Peripheral blood smear:
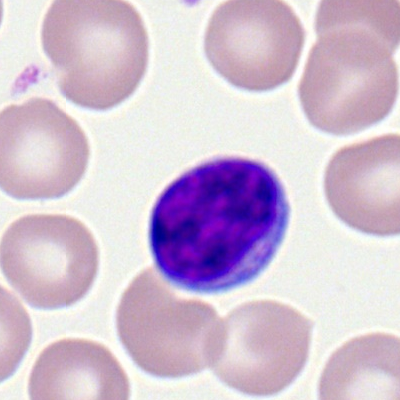 A lymphocyte.